Bone marrow aspirate smear: 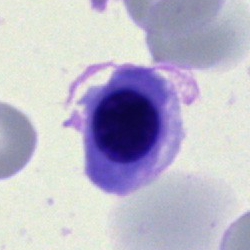

Morphological class: nucleated red blood cell.